Peripheral blood film.
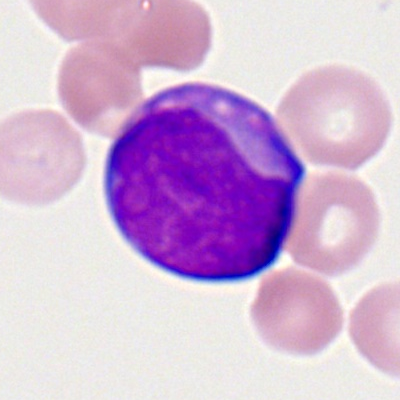
The morphological class is myeloid blast.